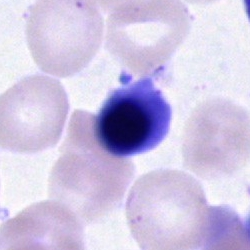
Showing an erythroblast.